Bone marrow aspirate smear
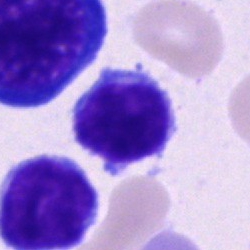 Impression → lymphocyte.